40× objective, oil immersion · bone marrow aspirate smear — 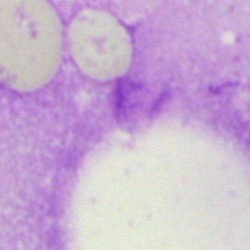Morphology consistent with an artefact.